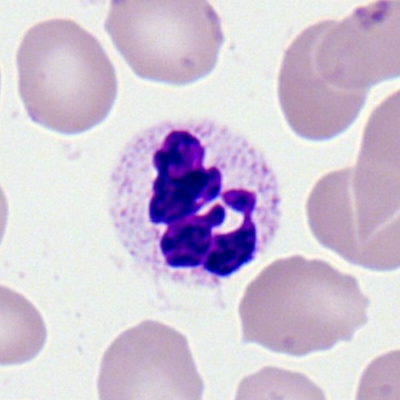

Q: Which cell type is shown here?
A: This is a polymorphonuclear neutrophil.